Bone marrow smear:
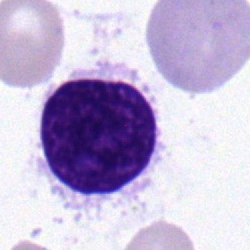
Impression → lymphocyte.